40× objective, oil immersion · bone marrow smear · field centered on one cell:
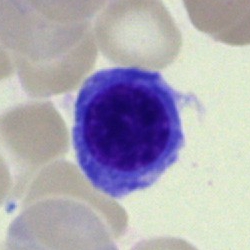 Morphology consistent with an erythroblast.